Bone marrow smear · May-Grünwald-Giemsa stain · image size 250×250: 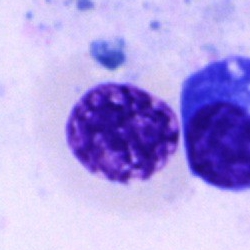

Specimen: bone marrow smear.
Cell type: basophilic granulocyte.